Pappenheim-stained. Bone marrow smear.
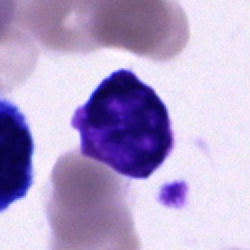{"cell_type": "unidentifiable cell"}